Bone marrow aspirate smear; cell of interest centered in the field
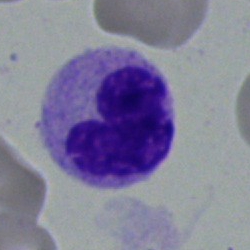Band-form neutrophil.